250×250. Bone marrow aspirate smear. Cropped around one cell.
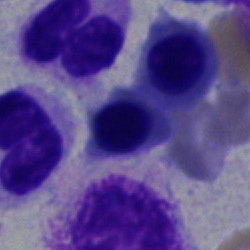

Impression — normoblast.